MGG-stained. Bone marrow smear: 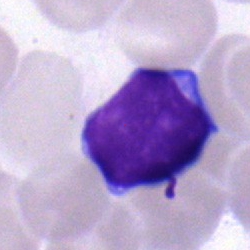 Cell at the center identified as a lymphocyte.